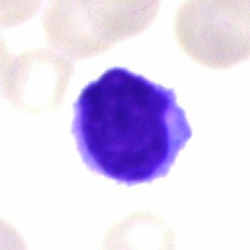
The morphological class is lymphocyte.